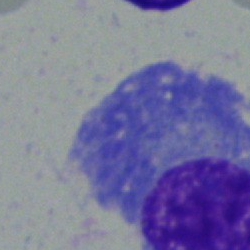 Morphological class — plasma cell.